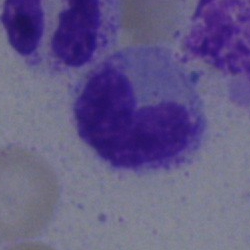 Neutrophil (band).